Bone marrow smear
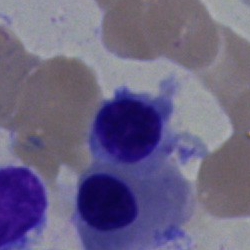 The cell is nucleated red blood cell.